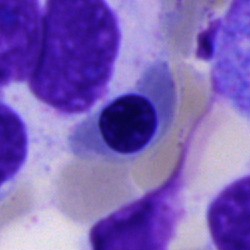

A nucleated red blood cell on a bone marrow smear.